Image size 400×400; peripheral blood film.
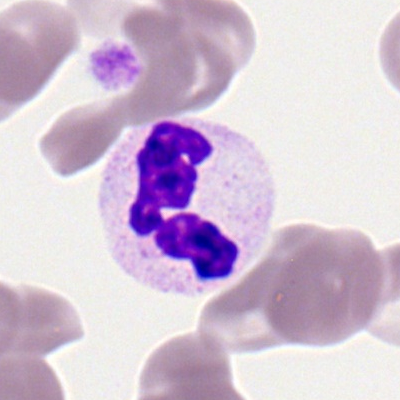 Showing a polymorphonuclear neutrophil.